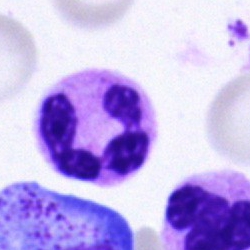Cell: segmented neutrophil.